Bone marrow aspirate smear: 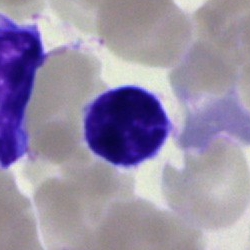
Showing a lymphocyte.